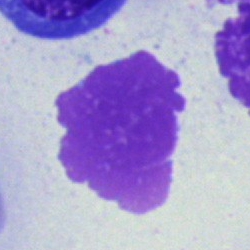Morphological class — artifact.